Bone marrow smear.
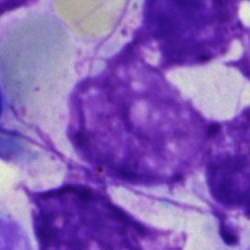Q: What is shown here?
A: It is an artefact.